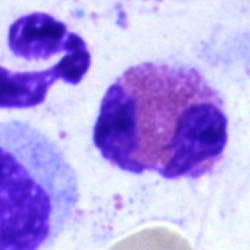
An eosinophilic granulocyte.